Bone marrow aspirate smear — 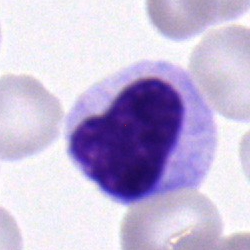Q: What cell is this?
A: It is a segmented neutrophil.